Brightfield microscopy, 40× oil immersion · May-Grünwald-Giemsa stain · bone marrow smear:
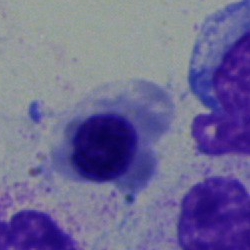

Cell at the center identified as a normoblast.